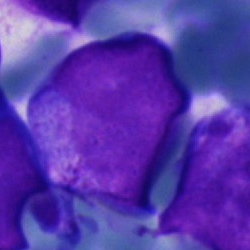 Q: What is the morphological classification of this cell?
A: This is a blast.